Bone marrow aspirate smear — 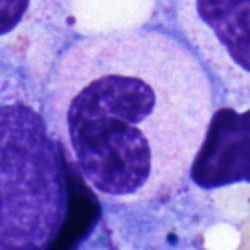

Morphology — stab cell.